May-Grünwald-Giemsa/Pappenheim stain; bone marrow aspirate smear.
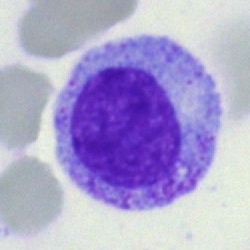

Specimen: bone marrow aspirate smear.
Cell type: myelocyte.